Cropped around one cell · May-Grünwald-Giemsa stain · bone marrow smear — 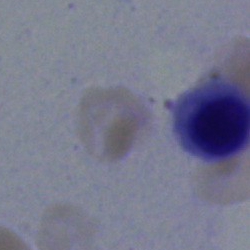

Showing a nucleated red cell.